Peripheral blood film — 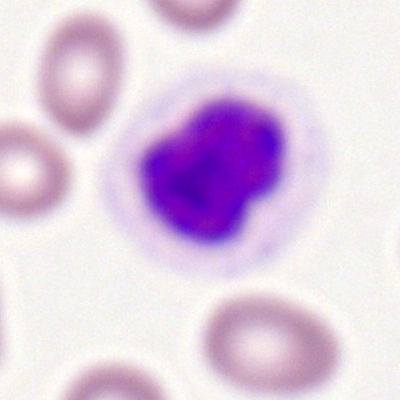 A segmented neutrophil.